Bone marrow smear: 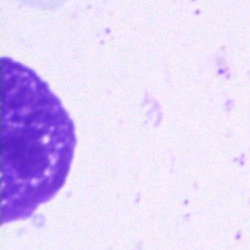Morphological class — artifact.